40× oil immersion. Bone marrow smear. Cell of interest centered in the field
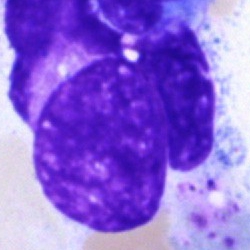
Morphological class = artifact.